Bone marrow aspirate smear; single-cell crop; 250×250
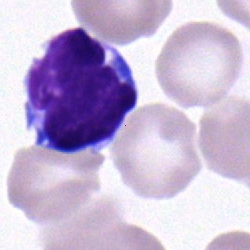Classification: lymphocyte.